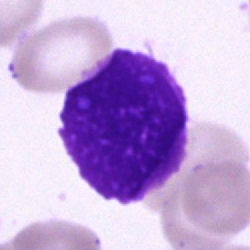
Q: What is shown here?
A: It is an artefact.